Bone marrow aspirate smear. Cell of interest centered in the field. 40× oil immersion — 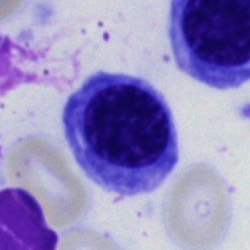 This is a nucleated red blood cell.